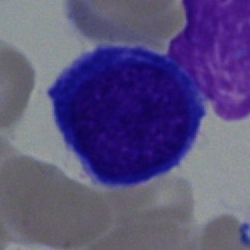
Cell — erythroblast.